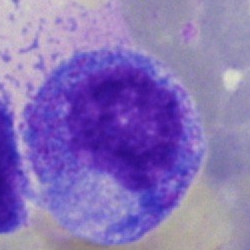
The classification is promyelocyte.